Brightfield, 40× oil-immersion objective · bone marrow aspirate smear.
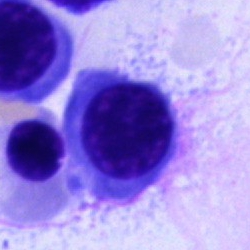 Q: What type of cell is this?
A: It is a nucleated red cell.